Brightfield microscopy, 40× oil immersion · Pappenheim-stained · bone marrow smear:
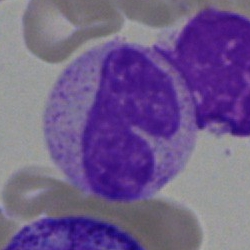
The cell shown is a polymorphonuclear neutrophil.